Image size 400×400. Peripheral blood smear
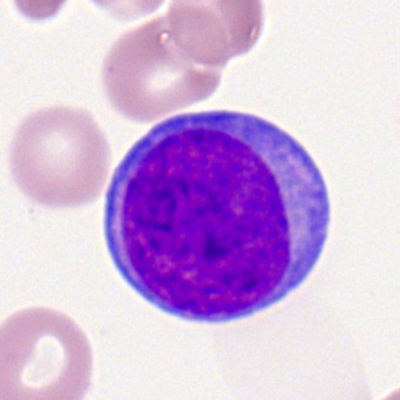
Q: What is shown here?
A: Myeloid blast.